Bone marrow smear — 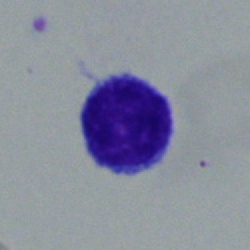

Classification = lymphocyte.